Bone marrow aspirate smear — 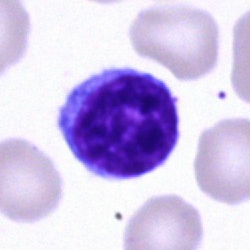
Cell — lymphocyte.